Bone marrow smear — 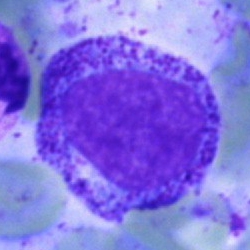

Cell = progranulocyte.